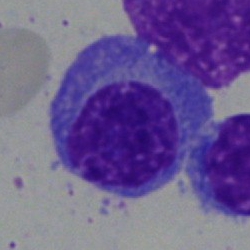 The cell is plasma cell.